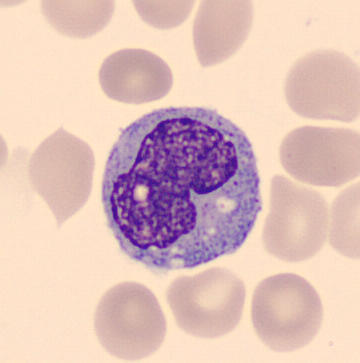
Single-cell crop from a peripheral blood smear: monocyte.